40× oil immersion. Bone marrow smear — 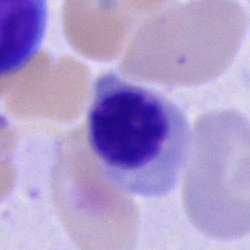
A nucleated red cell.